Bone marrow aspirate smear. May-Grünwald-Giemsa stain. Image size 250×250
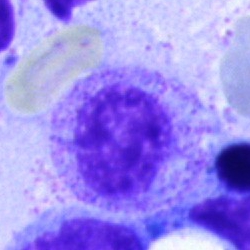The cell type is myelocyte.